Bone marrow aspirate smear
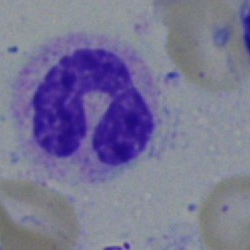

Morphology — stab cell.